Pappenheim-stained. Bone marrow smear:
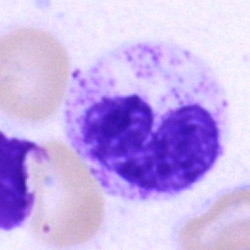Specimen: bone marrow aspirate smear.
Cell: segmented neutrophil.